Bone marrow aspirate smear — 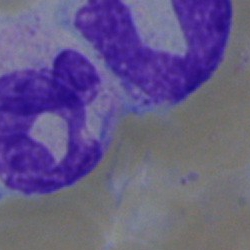
Cell — neutrophil (segmented).